40× objective, oil immersion. Bone marrow aspirate smear
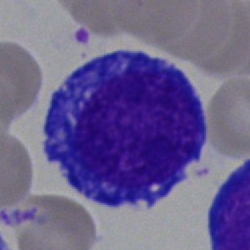Nucleated red cell.